Bone marrow smear
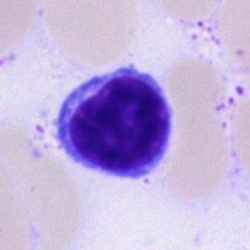

Specimen: bone marrow smear.
Cell: lymphocyte.